Bone marrow aspirate smear; 250×250 px.
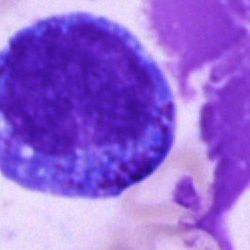 Impression — progranulocyte.